40× objective, oil immersion · bone marrow smear:
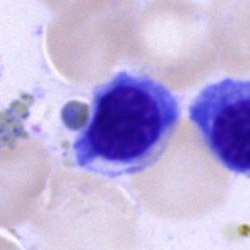Morphology — nucleated red cell.